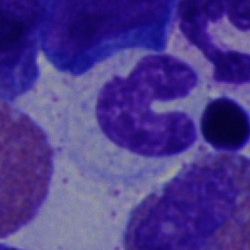 Q: What cell is this?
A: This is a stab cell.